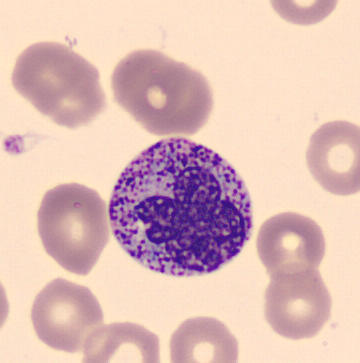 Peripheral blood film, cell at the center — metamyelocyte.